Bone marrow aspirate smear
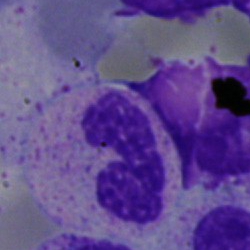
Q: What is shown here?
A: Segmented neutrophil.